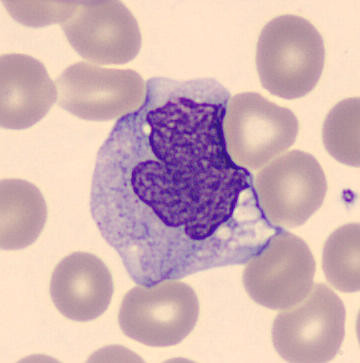 Q: What is this?
A: A monocyte.